Bone marrow aspirate smear; May-Grünwald-Giemsa/Pappenheim stain: 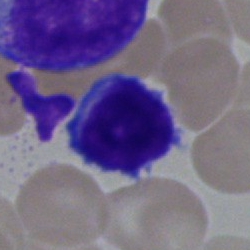
Specimen: bone marrow smear.
Cell type: lymphocyte.